Bone marrow aspirate smear
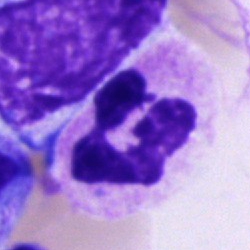 Q: Which cell type is shown here?
A: Polymorphonuclear neutrophil.